Bone marrow smear — 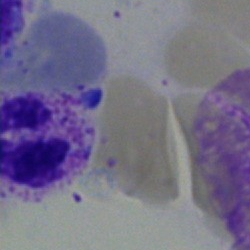

Cell type — polymorphonuclear neutrophil.